Bone marrow aspirate smear · cell of interest centered in the field.
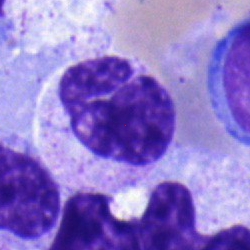Cell type: segmented neutrophil.